Bone marrow aspirate smear
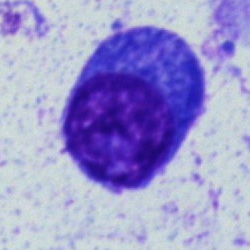
Morphology consistent with a plasma cell.